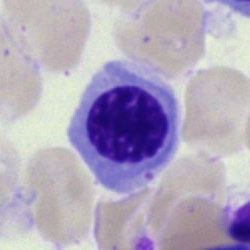

Cell — erythroblast.